Bone marrow aspirate smear: 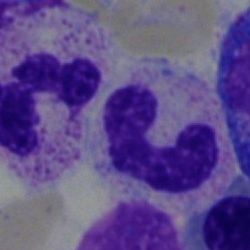

Morphology — polymorphonuclear neutrophil.